Bone marrow smear — 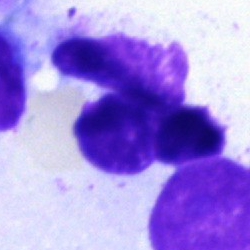Q: What is shown here?
A: Artifact.